Bone marrow smear.
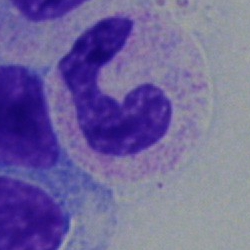 The cell shown is a neutrophil (band).